Brightfield, 40× oil-immersion objective · bone marrow smear:
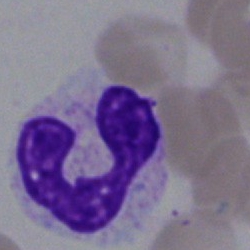

{"cell_type": "neutrophil (segmented)", "lineage": "myeloid"}